Bone marrow aspirate smear. 250×250:
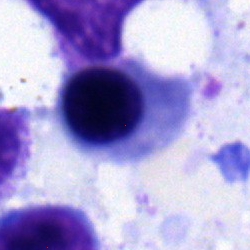
Specimen: bone marrow smear.
Morphological class: nucleated red cell.
Lineage: erythroid.